Bone marrow smear. 250 by 250 pixels: 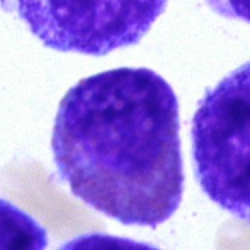 The cell type is eosinophilic granulocyte.